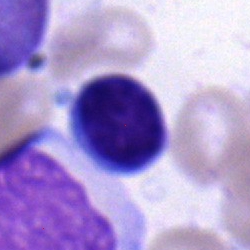 Cell: lymphocyte.